Bone marrow aspirate smear · Pappenheim-stained
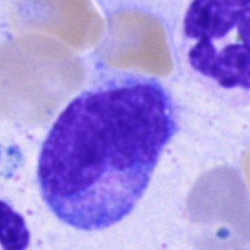{"cell_type": "monocyte", "lineage": "myeloid"}